May-Grünwald-Giemsa/Pappenheim stain; bone marrow aspirate smear
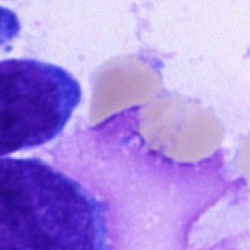
Impression → unidentifiable cell.